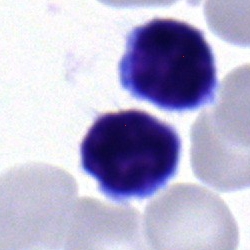Cell type: lymphocyte.